Bone marrow aspirate smear — 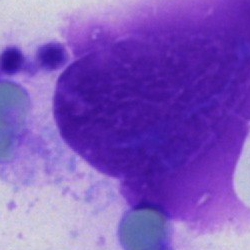Specimen: bone marrow aspirate smear.
Cell: artifact.